Pappenheim-stained. Bone marrow smear: 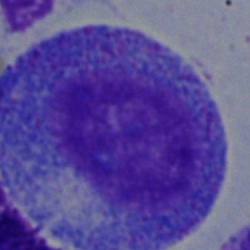Progranulocyte.